Bone marrow aspirate smear: 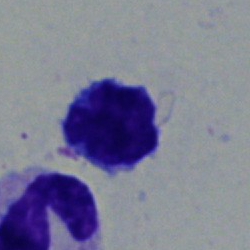

A lymphocyte.